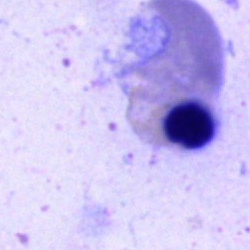

Bone marrow smear showing a nucleated red cell.